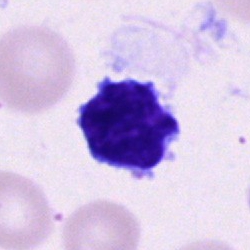 Classification — lymphocyte.